Bone marrow smear:
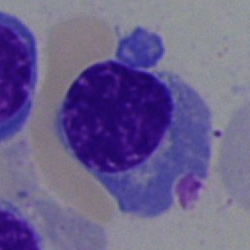Showing a nucleated red blood cell.